Romanowsky-stained · cell of interest centered in the field · peripheral blood smear — 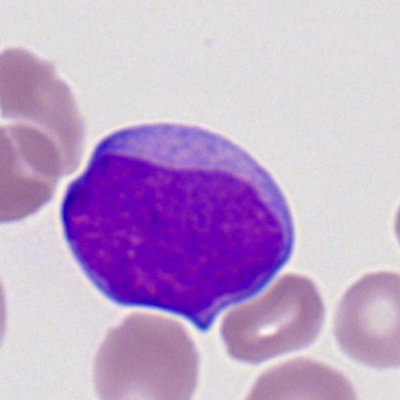The cell type is myeloid blast.